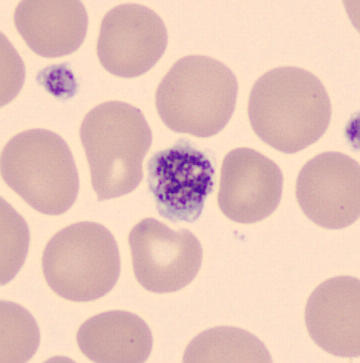
Cell type = platelet.

Image: CellaVision DM96 digital cell image · peripheral blood film · 360 by 363 pixels.